Peripheral blood smear — 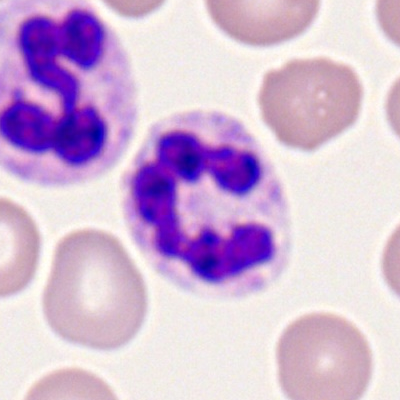The cell shown is a neutrophil (segmented).